Bone marrow smear; 250×250
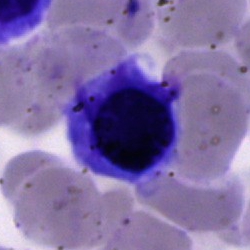

Q: What is shown here?
A: An artefact.